Bone marrow aspirate smear. Field centered on one cell.
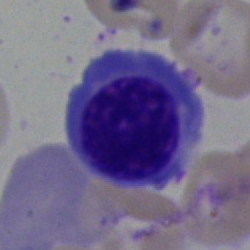

Q: Which cell type is shown here?
A: Normoblast.